Bone marrow aspirate smear:
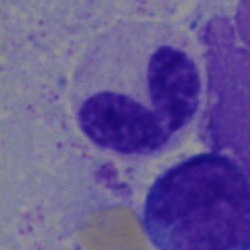{"cell_type": "segmented neutrophil", "lineage": "myeloid"}